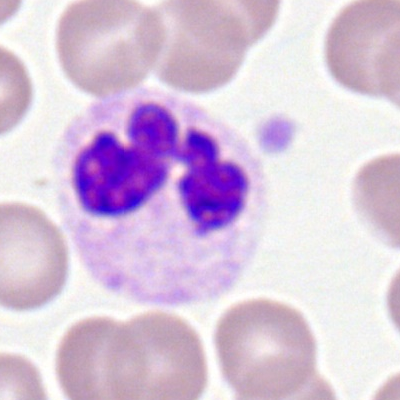

Classification: neutrophil (segmented).